Bone marrow smear.
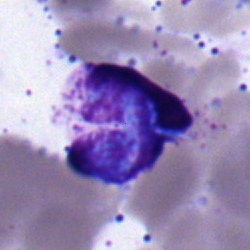

Impression — polymorphonuclear neutrophil.